Bone marrow aspirate smear — 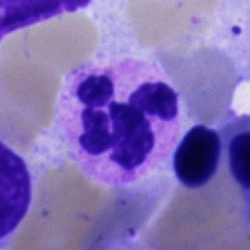Polymorphonuclear neutrophil.